Pappenheim-stained · brightfield, 40× oil-immersion objective · bone marrow aspirate smear
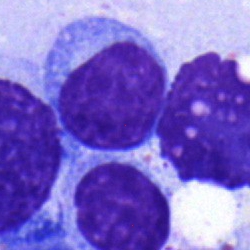
This is a lymphocyte.